Bone marrow smear.
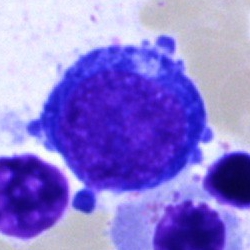The cell type is proerythroblast.